400×400 px · peripheral blood smear.
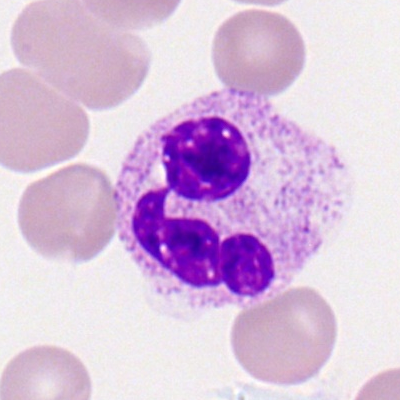Impression → neutrophil (segmented).